Bone marrow aspirate smear · May-Grünwald-Giemsa/Pappenheim stain:
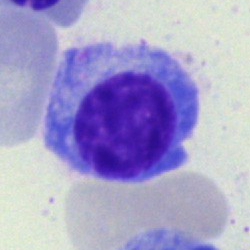

The cell is plasmacyte.